Brightfield microscopy, 40× oil immersion; bone marrow smear.
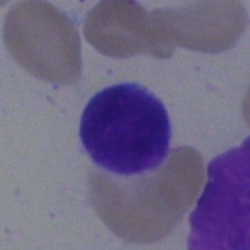

Q: Which cell type is shown here?
A: This is a lymphocyte.